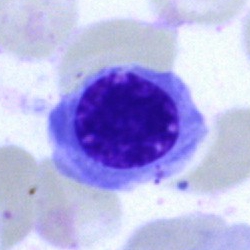

A nucleated red blood cell on a bone marrow smear.